Bone marrow smear.
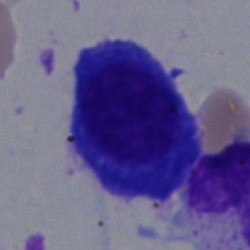 Cell type — plasmacyte.